May-Grünwald-Giemsa stain. Bone marrow smear: 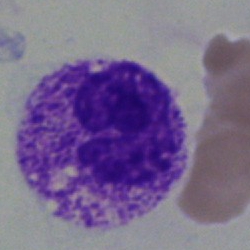The cell type is band neutrophil.